Bone marrow smear — 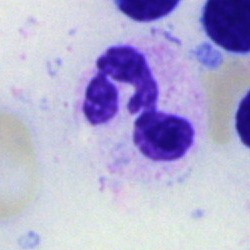Showing a neutrophil (segmented).